Bone marrow smear
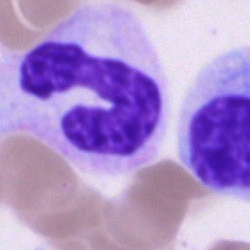 Q: What is shown here?
A: A band-form neutrophil.